Bone marrow aspirate smear — 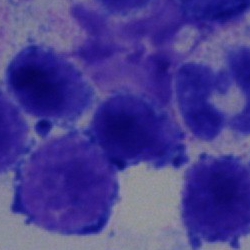

Cell type = lymphocyte.